Bone marrow aspirate smear — 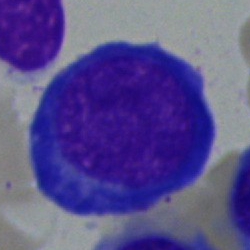
{"cell_type": "proerythroblast"}